Bone marrow smear.
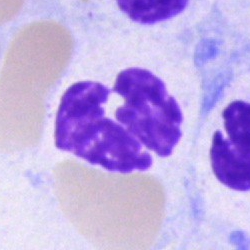This is a neutrophil (segmented).